Cell of interest centered in the field; MGG-stained; bone marrow aspirate smear — 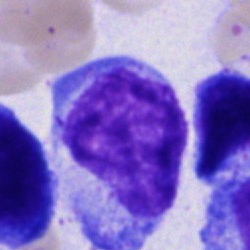

Impression → blast cell.